Bone marrow smear.
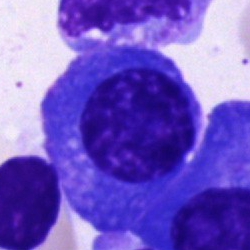Cell at the center identified as a plasmacyte.